40× objective, oil immersion · bone marrow aspirate smear · field centered on one cell.
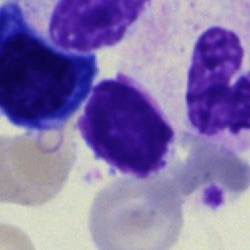Q: What is shown here?
A: It is an artifact.